Bone marrow smear · 40× objective, oil immersion
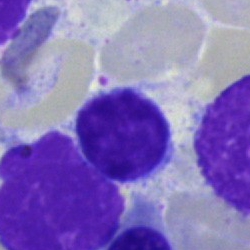 Morphological class — lymphocyte.